Bone marrow aspirate smear — 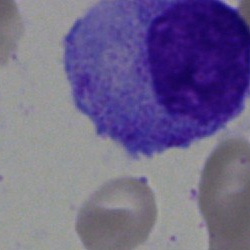

A promyelocyte.